Bone marrow smear: 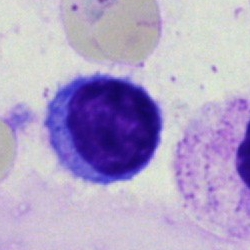

The cell shown is a lymphocyte.